Cell of interest centered in the field; bone marrow aspirate smear; Pappenheim-stained — 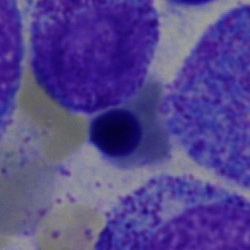 Cell: nucleated red blood cell.